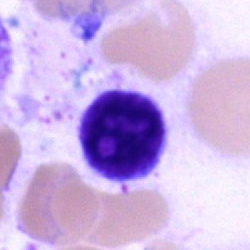
Cell = lymphocyte.